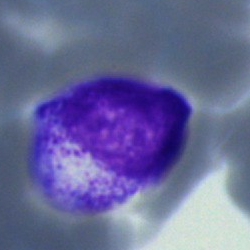

Specimen: bone marrow aspirate smear.
Cell: artefact.